Bone marrow aspirate smear: 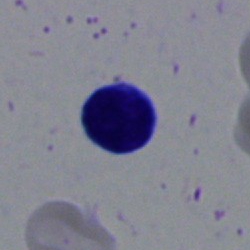 Impression — lymphocyte.